Bone marrow smear — 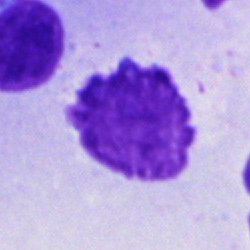 Q: What is shown here?
A: An artefact.